Peripheral blood smear: 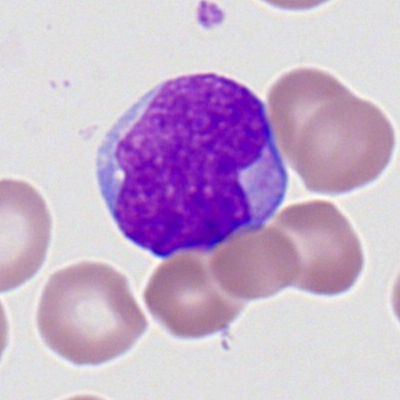
The cell shown is a myeloid blast.